Bone marrow smear
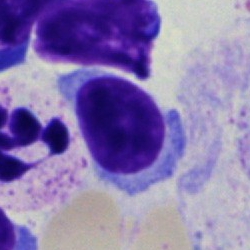

This is a lymphocyte.